Bone marrow aspirate smear · 40× objective, oil immersion
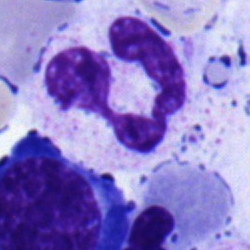
Cell = polymorphonuclear neutrophil.